Peripheral blood smear:
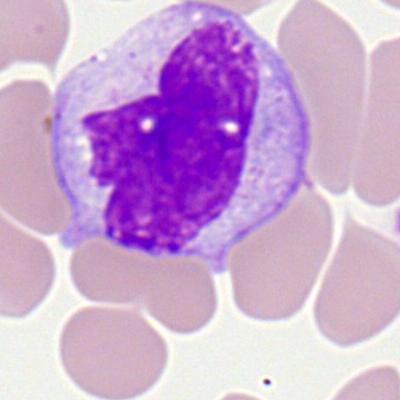

Q: What cell is this?
A: A monocyte.